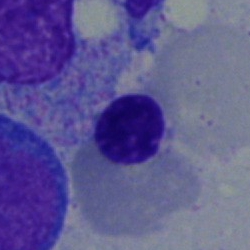 Bone marrow smear showing a normoblast.